Single-cell crop. Bone marrow aspirate smear: 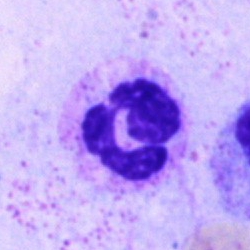 The cell shown is a segmented neutrophil.